Bone marrow smear:
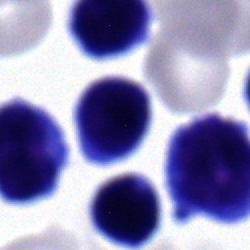

Cell type — lymphocyte.